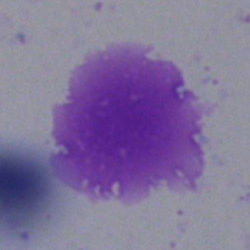

An artefact on a bone marrow smear.